Bone marrow smear: 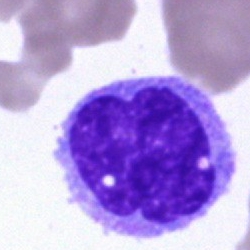
Cell: monocyte.